Bone marrow aspirate smear:
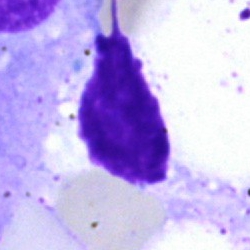 The classification is artefact.